Peripheral blood film.
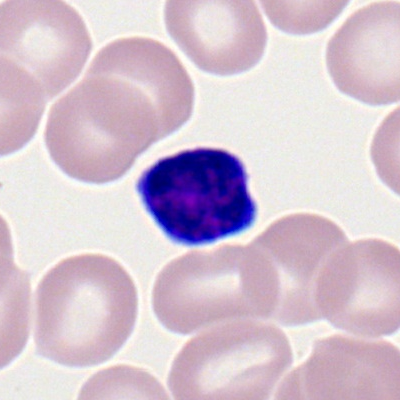
This is a typical lymphocyte.